Peripheral blood smear: 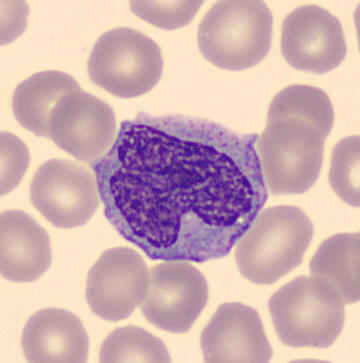Classification: monocyte.